Romanowsky stain; peripheral blood smear: 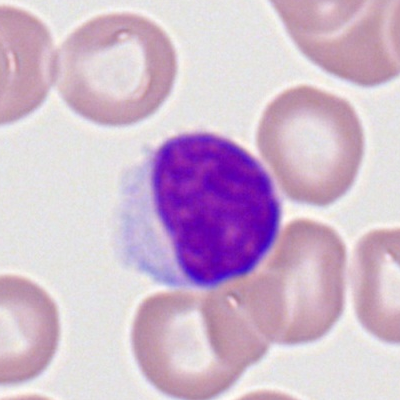Classification: lymphocyte.